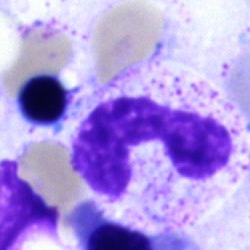

Single-cell crop from a bone marrow smear: band-form neutrophil.